Bone marrow smear. Pappenheim-stained:
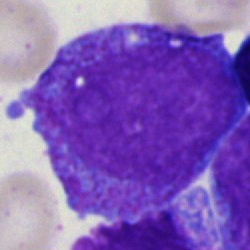

Morphological class: promyelocyte.